Bone marrow smear:
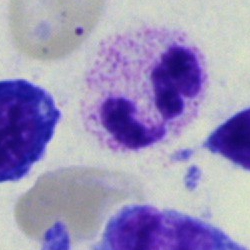

Segmented neutrophil.